May-Grünwald-Giemsa stain · bone marrow smear:
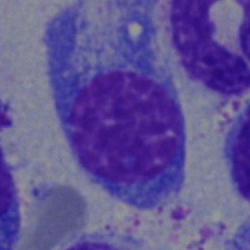

Specimen: bone marrow aspirate smear.
Cell: plasma cell.